Bone marrow aspirate smear.
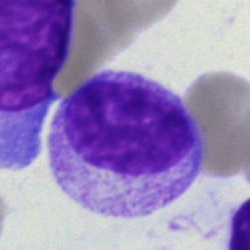
Morphology consistent with a myelocyte.